May-Grünwald-Giemsa stain · bone marrow smear:
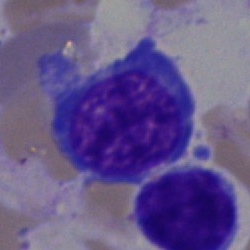 Cell type — normoblast.